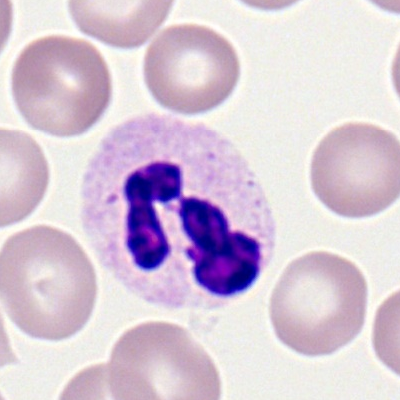
This is a segmented neutrophil.